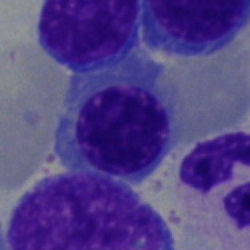 Q: What type of cell is this?
A: It is an erythroblast.